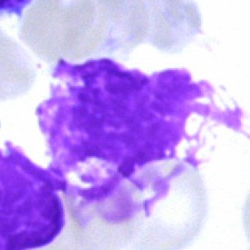 Cell = artifact.